Romanowsky-stained; peripheral blood smear; single-cell crop:
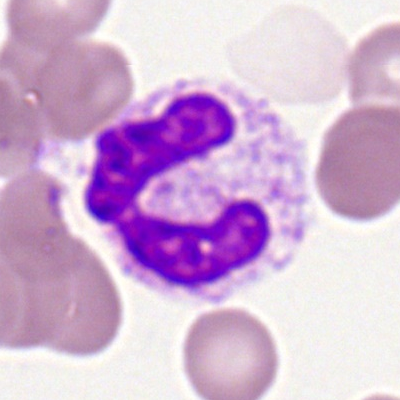

Specimen: peripheral blood smear.
Morphological class: neutrophil (segmented).
Lineage: myeloid.